Cell of interest centered in the field · bone marrow smear.
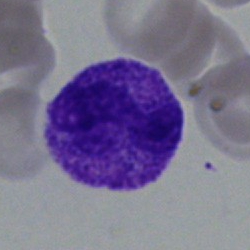 Cell at the center identified as a polymorphonuclear neutrophil.